Peripheral blood smear: 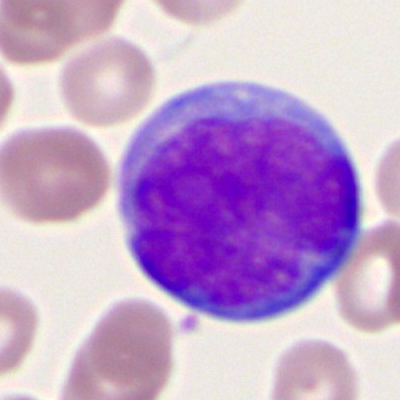Morphology → myeloid blast.